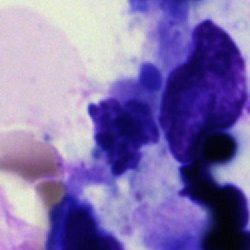Specimen: bone marrow aspirate smear.
Cell: artifact.